Cropped around one cell. Bone marrow smear:
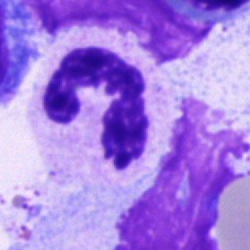

Cell: neutrophil (segmented).